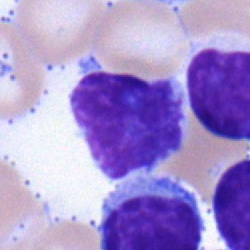 The cell shown is a lymphocyte.